Bone marrow aspirate smear: 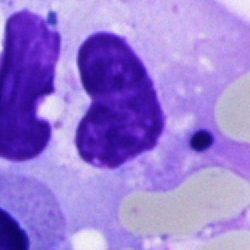
{"cell_type": "artefact"}